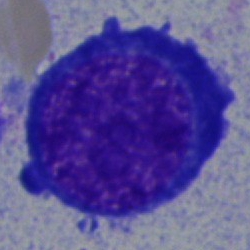
Cell at the center identified as a proerythroblast.